Bone marrow smear:
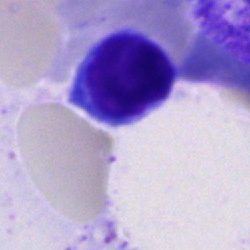
Q: Identify the cell.
A: It is a lymphocyte.